Bone marrow aspirate smear.
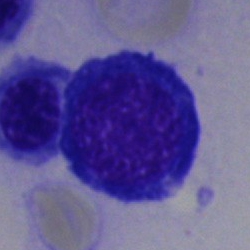Cell type = nucleated red cell.